Bone marrow aspirate smear.
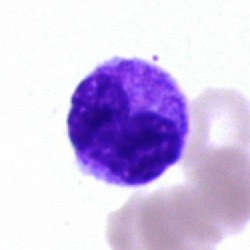
Cell type = metamyelocyte.